Bone marrow aspirate smear: 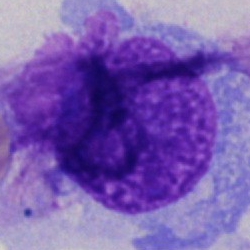 Showing an artifact.